Single-cell crop; brightfield microscopy, 40× oil immersion; bone marrow aspirate smear:
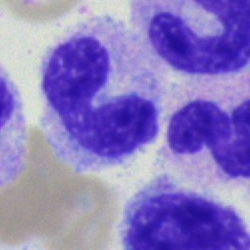 This is a neutrophil (band).